Peripheral blood smear
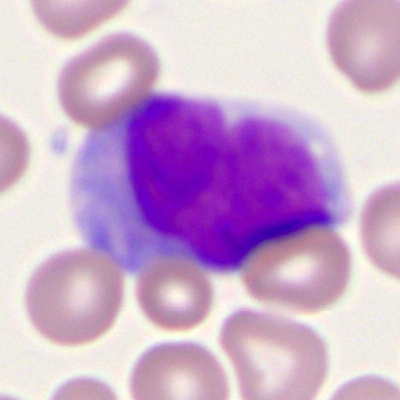
Morphology consistent with a myeloid blast.